Bone marrow smear:
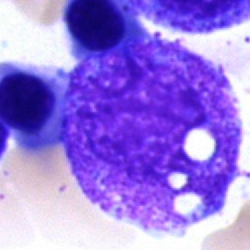The cell shown is a myelocyte.